Bone marrow aspirate smear:
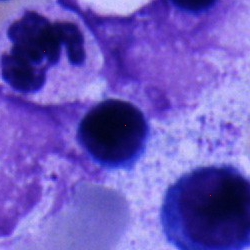Specimen: bone marrow smear.
Cell type: lymphocyte.